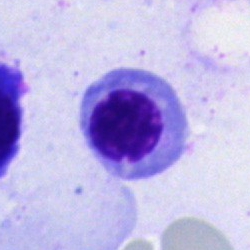
Q: What is shown here?
A: It is a nucleated red cell.